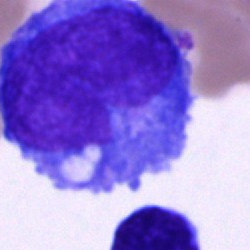 The cell type is blast.